Bone marrow smear · 40× oil immersion — 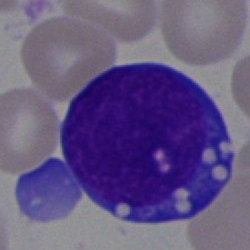Cell at the center identified as a blast.